Bone marrow smear.
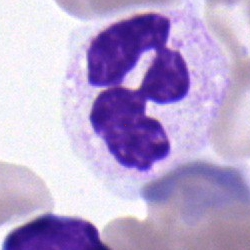

Showing a neutrophil (segmented).